Brightfield microscopy, 40× oil immersion; bone marrow smear; May-Grünwald-Giemsa stain
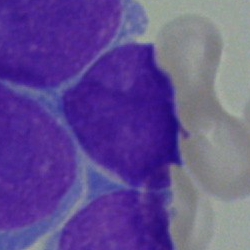

Q: What is the morphological classification of this cell?
A: Blast cell.